Cell of interest centered in the field; bone marrow aspirate smear: 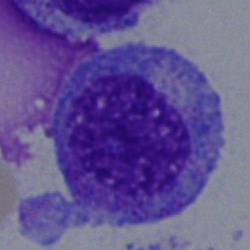{"cell_type": "promyelocyte", "lineage": "myeloid"}